Bone marrow aspirate smear.
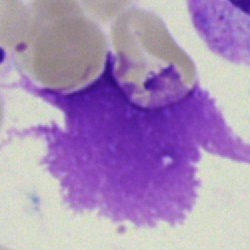
Morphology → artifact.